Bone marrow smear. 250×250 px.
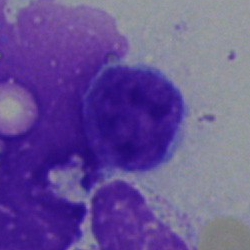 This is a lymphocyte.